Bone marrow aspirate smear; image size 250×250 — 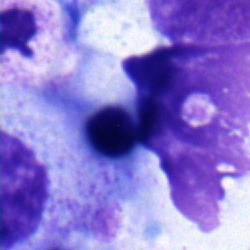
Morphology consistent with a normoblast.